250×250 · field centered on one cell · bone marrow smear
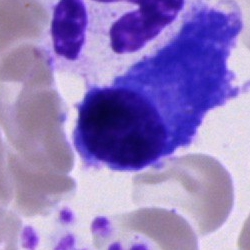
A plasma cell.